Bone marrow aspirate smear.
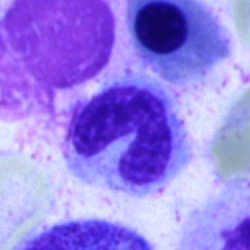
This is a stab cell.